Single-cell crop · May-Grünwald-Giemsa/Pappenheim stain · bone marrow smear: 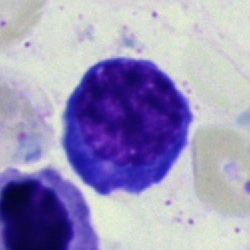
Classification — erythroblast.